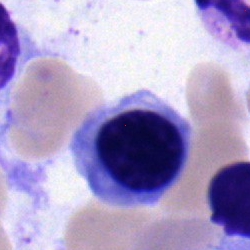Specimen: bone marrow aspirate smear.
Classification: erythroblast.
Lineage: erythroid.